Bone marrow smear — 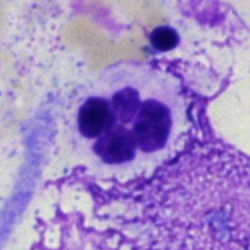
{"cell_type": "segmented neutrophil"}